Bone marrow aspirate smear:
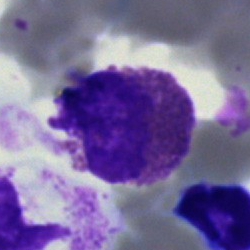
This is an eosinophilic granulocyte.